Bone marrow smear — 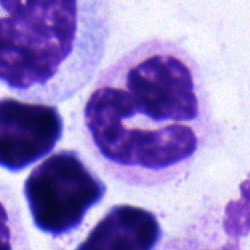
This is a polymorphonuclear neutrophil.